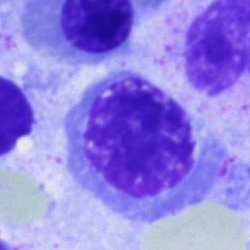Specimen: bone marrow smear.
Cell type: normoblast.
Lineage: erythroid.